Bone marrow smear; image size 250×250; May-Grünwald-Giemsa stain: 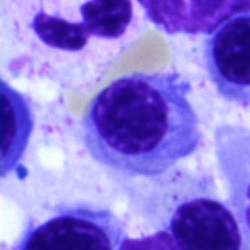 Q: What cell is this?
A: It is a normoblast.